Single-cell crop; bone marrow aspirate smear
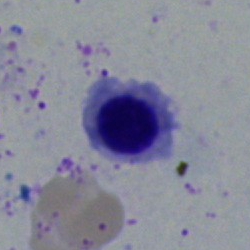Morphological class — normoblast.